Image size 250×250; bone marrow smear: 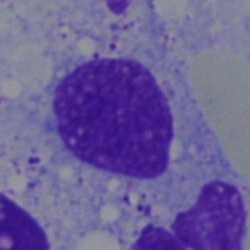
Morphological class — artifact.